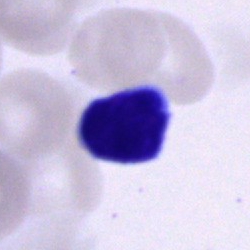 Bone marrow smear showing a lymphocyte.